MGG-stained. Bone marrow smear. Brightfield microscopy, 40× oil immersion — 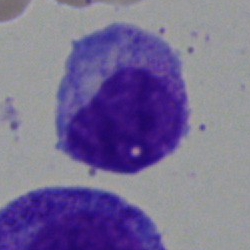The cell shown is a myelocyte.